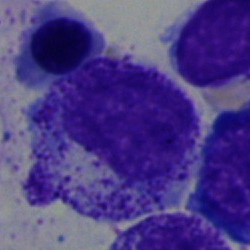

Cell type: myelocyte.